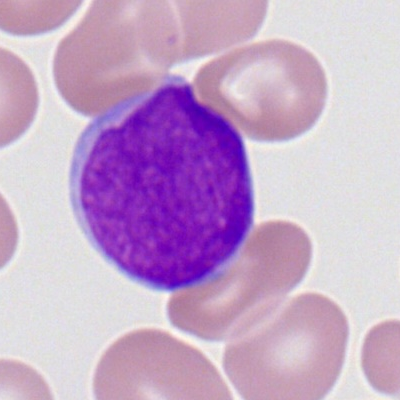
Myeloid blast.